250 by 250 pixels. Bone marrow smear:
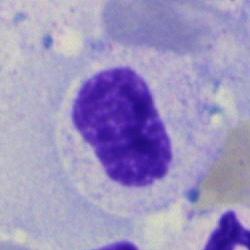Q: What is the morphological classification of this cell?
A: It is a stab cell.